Peripheral blood smear: 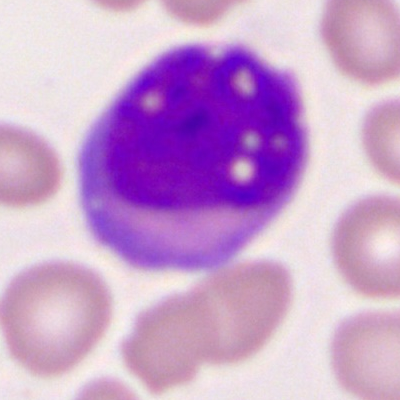 A myeloblast.